Bone marrow smear. Pappenheim-stained. 250×250
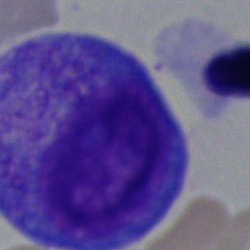 The cell shown is a promyelocyte.